Bone marrow smear.
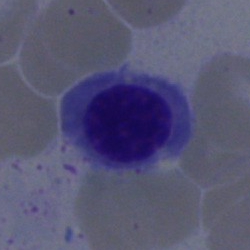

Impression — nucleated red cell.